Bone marrow smear
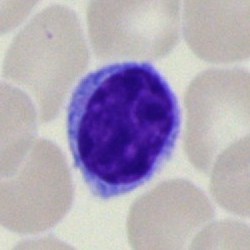Specimen: bone marrow smear.
Cell: lymphocyte.
Lineage: lymphoid.